Bone marrow aspirate smear: 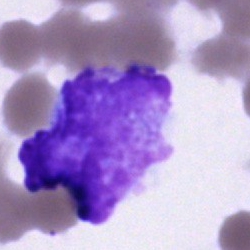 Impression → artifact.